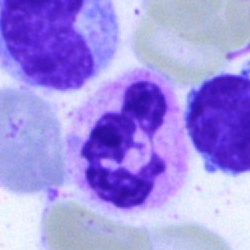

Bone marrow aspirate smear, cell at the center — polymorphonuclear neutrophil.